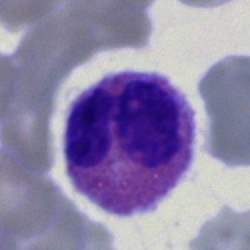

Specimen: bone marrow aspirate smear.
Cell type: eosinophil.